Bone marrow aspirate smear — 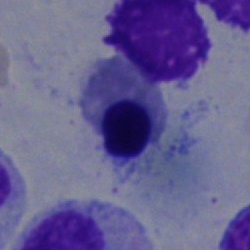 Q: Identify the cell.
A: Nucleated red blood cell.